Bone marrow aspirate smear: 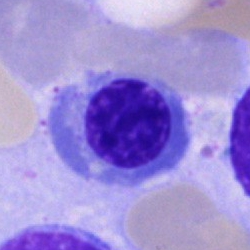Specimen: bone marrow aspirate smear.
Classification: erythroblast.